Bone marrow aspirate smear
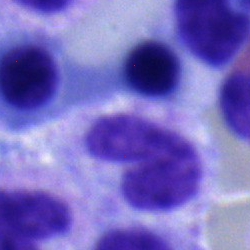
Cell type = stab cell.